Bone marrow aspirate smear — 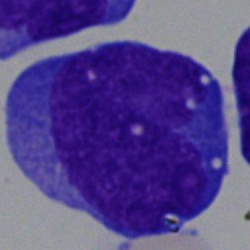
The cell is blast cell.